M8 digital microscope (Precipoint), 100× oil immersion. Peripheral blood film
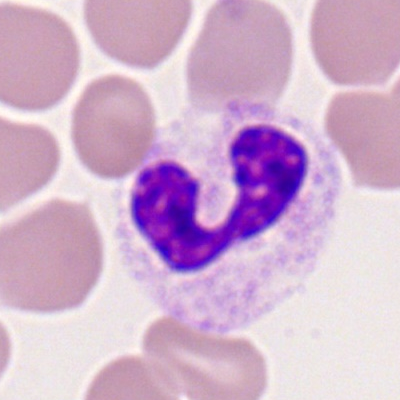 Specimen: peripheral blood smear.
Cell type: neutrophil (band).
Lineage: myeloid.